Bone marrow aspirate smear
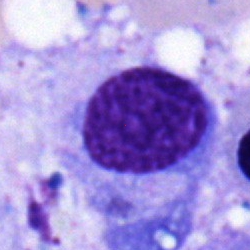 Q: What cell is this?
A: Plasma cell.